Cell of interest centered in the field. Bone marrow aspirate smear:
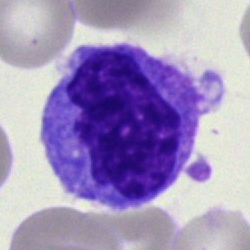
Cell type — monocyte.